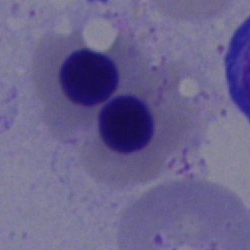Cell type — erythroblast.